Bone marrow smear. Pappenheim-stained. Brightfield microscopy, 40× oil immersion:
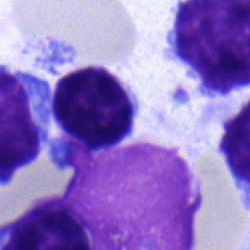Morphological class: lymphocyte.